Bone marrow aspirate smear: 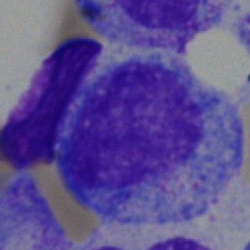Specimen: bone marrow aspirate smear.
Cell: promyelocyte.
Lineage: myeloid.